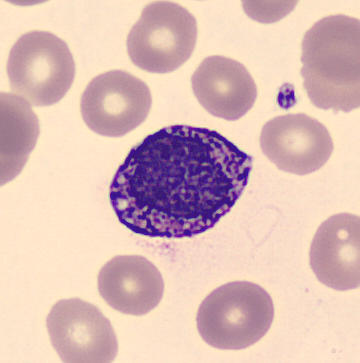 Basophil.

Peripheral blood smear.